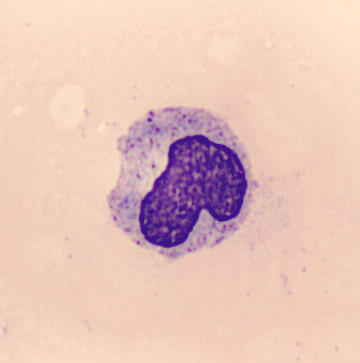
Q: What type of cell is this?
A: Metamyelocyte.
Acquisition: Peripheral blood film. 360×363.